Bone marrow aspirate smear.
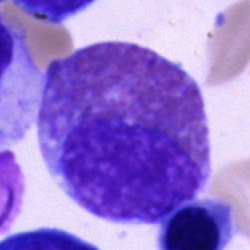 {"cell_type": "eosinophilic granulocyte", "lineage": "myeloid"}